Bone marrow smear:
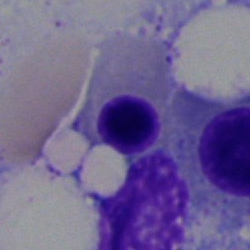

Impression — nucleated red cell.